MGG-stained. Bone marrow aspirate smear. 250×250 px.
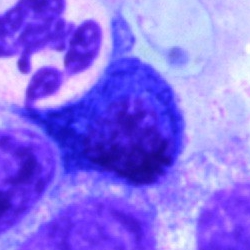

The morphological class is nucleated red cell.